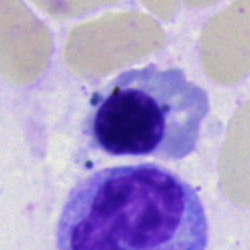 The classification is erythroblast.